Bone marrow smear — 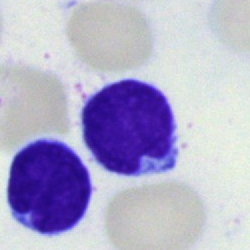

A lymphocyte.